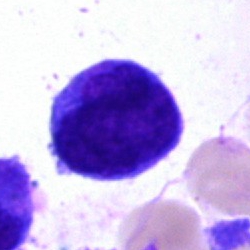

Single-cell crop from a bone marrow smear: blast.